Bone marrow smear — 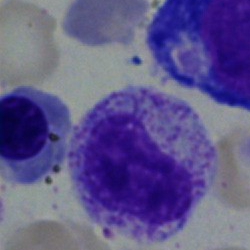
Q: What type of cell is this?
A: It is a myelocyte.